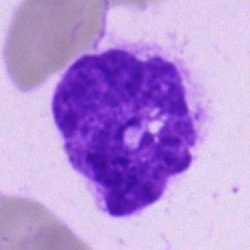

The cell shown is an artefact.